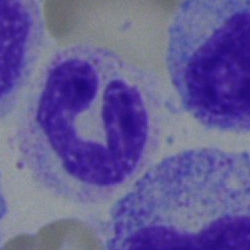 Morphology — band-form neutrophil.